May-Grünwald-Giemsa stain; bone marrow smear:
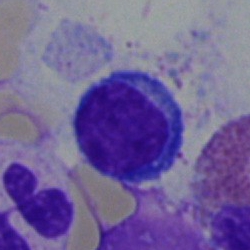
Cell = lymphocyte.